Bone marrow smear; 250×250; Pappenheim-stained.
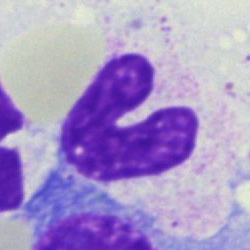

This is a band neutrophil.